Bone marrow aspirate smear.
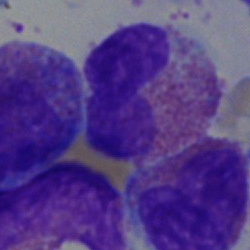
Classification = eosinophil.